Brightfield microscopy, 40× oil immersion. Bone marrow smear.
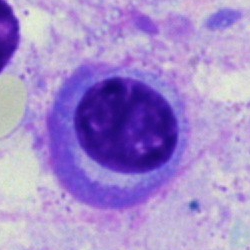 {"cell_type": "plasma cell", "lineage": "lymphoid"}